May-Grünwald-Giemsa stain; 40× oil immersion; bone marrow aspirate smear
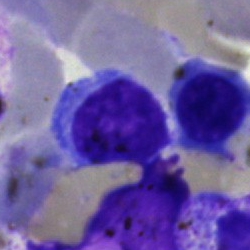

This is a lymphocyte.